Bone marrow smear
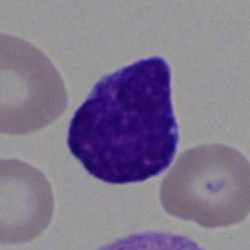

Q: Identify the cell.
A: A blast cell.